Bone marrow aspirate smear
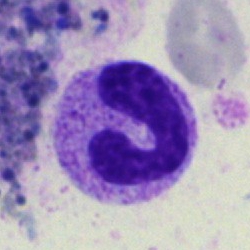 Classification — neutrophil (band).